Bone marrow smear.
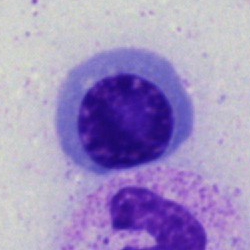
Morphology — nucleated red cell.